Peripheral blood film; Romanowsky-stained: 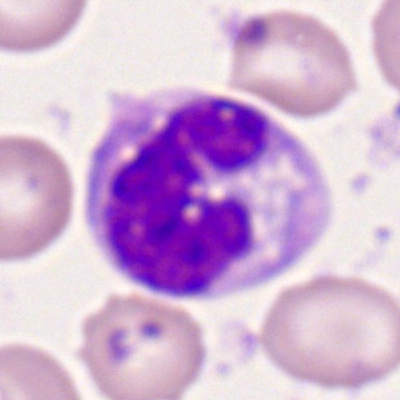

Showing a monocyte.